Bone marrow aspirate smear: 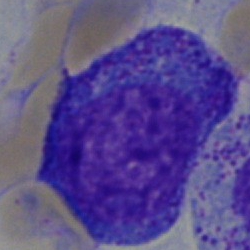{"cell_type": "progranulocyte"}